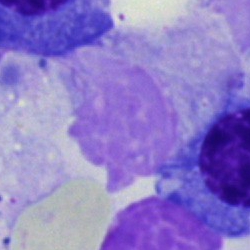

Morphological class = artefact.